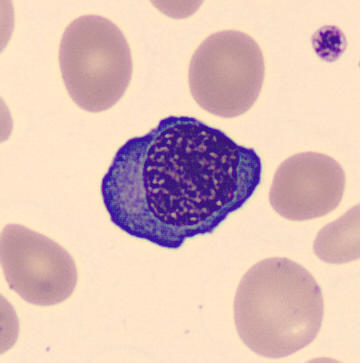

Image: MGG stain; peripheral blood film.
Erythroblast.